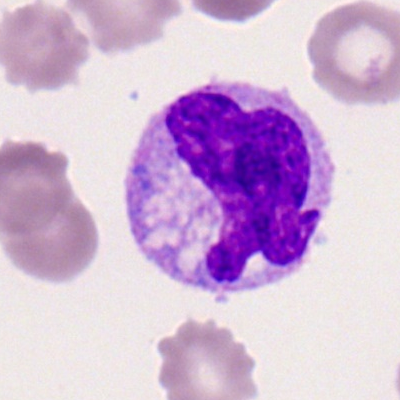

Classification: monocyte.